Bone marrow aspirate smear; single-cell crop.
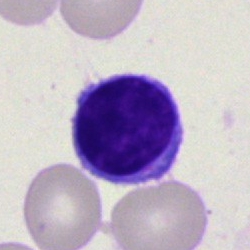

Morphology — lymphocyte.